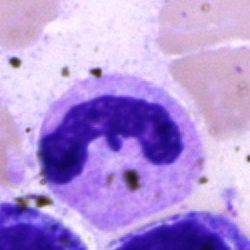 Q: What is shown here?
A: A stab cell.